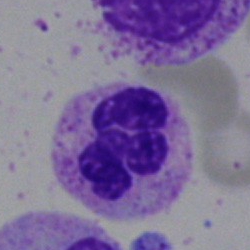 Single-cell crop from a bone marrow smear: segmented neutrophil.